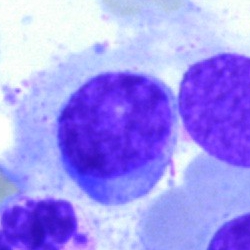Impression → lymphocyte.